Pappenheim-stained; bone marrow aspirate smear:
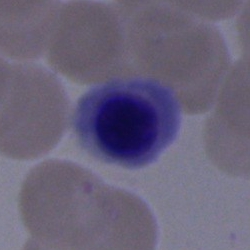Impression — erythroblast.